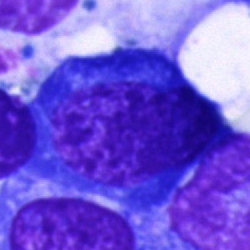
Bone marrow smear showing a nucleated red blood cell.